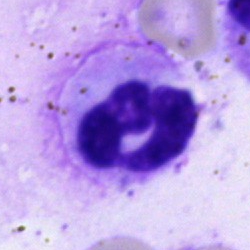 {"cell_type": "polymorphonuclear neutrophil"}